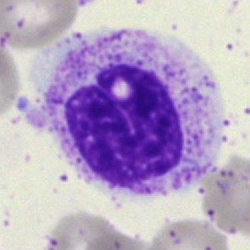
A myelocyte on a bone marrow smear.